Bone marrow aspirate smear · cropped around one cell.
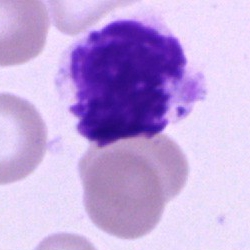 Impression — artefact.